Bone marrow aspirate smear · 40× objective, oil immersion.
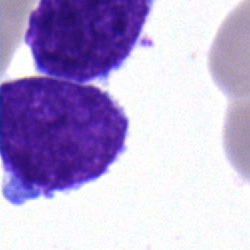Cell type = blast.